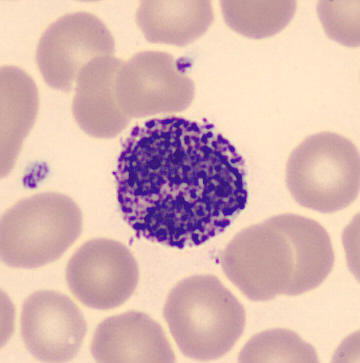
Acquisition: CellaVision DM96 digital cell image. Single-cell crop. Peripheral blood smear.
Morphology consistent with a basophil.